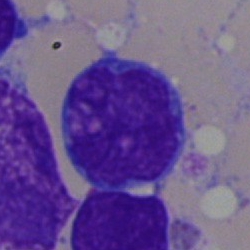

The cell is lymphocyte.